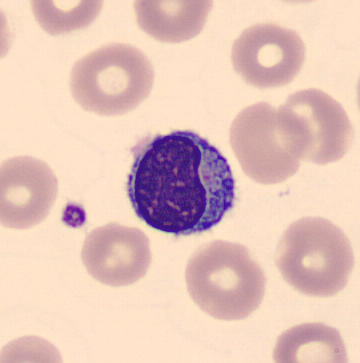 {"cell_type": "lymphocyte"}

Acquisition: Image size 360×363 · peripheral blood film.